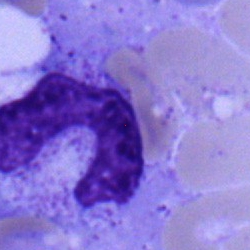

Q: What is the morphological classification of this cell?
A: Band-form neutrophil.